Bone marrow aspirate smear — 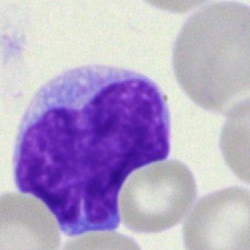
Blast cell.